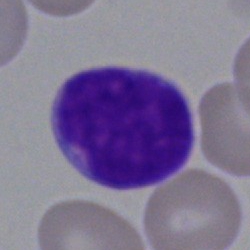 Specimen: bone marrow aspirate smear.
Cell type: blast.